Bone marrow aspirate smear.
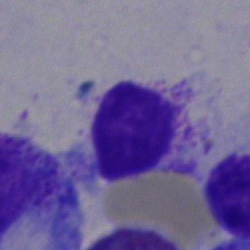Morphological class = artifact.